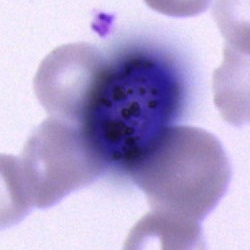

The cell type is artefact.